Bone marrow smear: 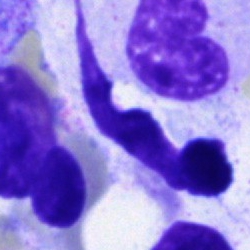
Cell at the center identified as an artifact.